40× oil immersion; bone marrow smear — 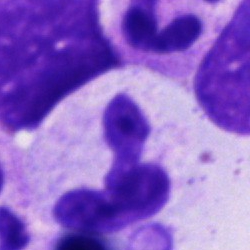
Morphological class: polymorphonuclear neutrophil.